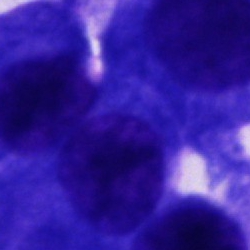Cell = other cell.